May-Grünwald-Giemsa stain; 250×250 px; bone marrow aspirate smear.
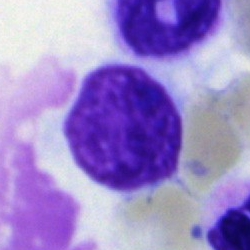
Impression — artifact.